40× oil immersion. Bone marrow aspirate smear
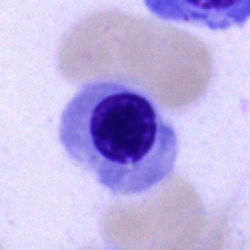
Q: Which cell type is shown here?
A: This is a nucleated red blood cell.